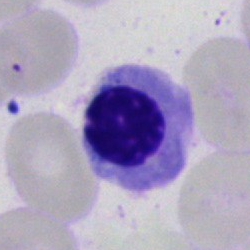 Erythroblast.